Bone marrow smear. 40× objective, oil immersion — 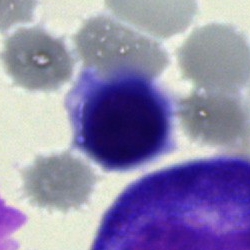 {"cell_type": "nucleated red cell", "lineage": "erythroid"}